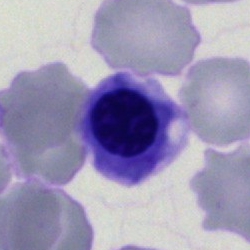 Showing an erythroblast.